Bone marrow aspirate smear
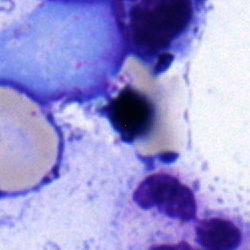 Specimen: bone marrow aspirate smear.
Cell type: normoblast.
Lineage: erythroid.